Peripheral blood film. 400 by 400 pixels. Romanowsky-type stain: 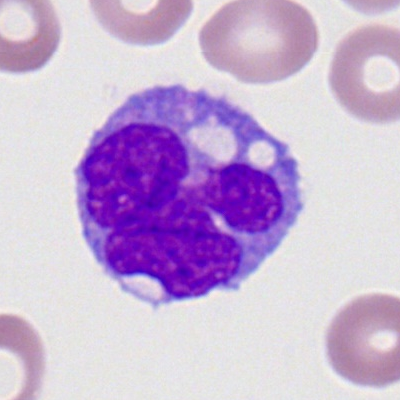 Specimen: peripheral blood smear.
Cell: monocyte.
Lineage: myeloid.